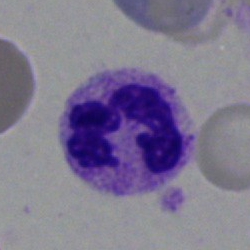
The cell is neutrophil (segmented).